Field centered on one cell. Peripheral blood smear:
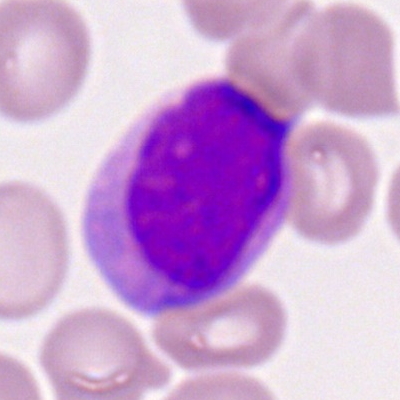
The cell shown is a myeloid blast.